Bone marrow smear; 40× objective, oil immersion
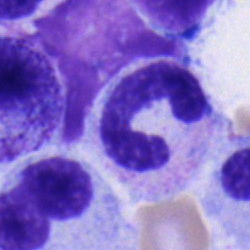
The cell shown is a band neutrophil.